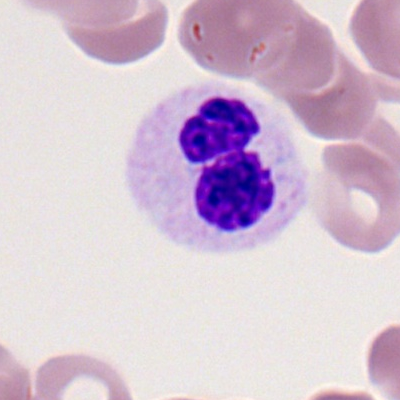
The morphological class is neutrophil (segmented).